Peripheral blood film: 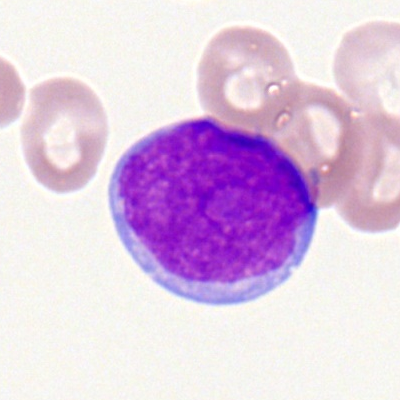Q: What is the morphological classification of this cell?
A: This is a myeloid blast.